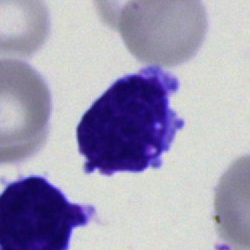

Specimen: bone marrow smear.
Morphological class: blast.